Bone marrow smear.
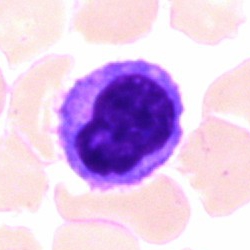

Showing a lymphocyte.